Bone marrow aspirate smear — 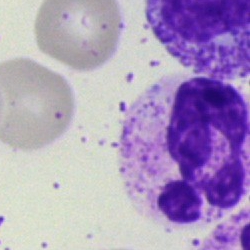
The cell is polymorphonuclear neutrophil.